Bone marrow aspirate smear. Pappenheim-stained — 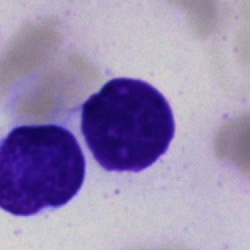The cell shown is a lymphocyte.